Bone marrow aspirate smear:
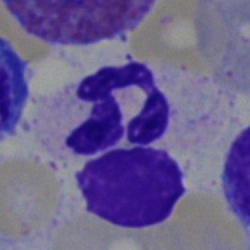Impression → polymorphonuclear neutrophil.